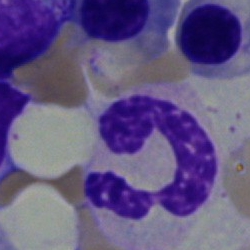
Cell = polymorphonuclear neutrophil.